Peripheral blood film · image size 400×400 · M8 digital microscope (Precipoint), 100× oil immersion:
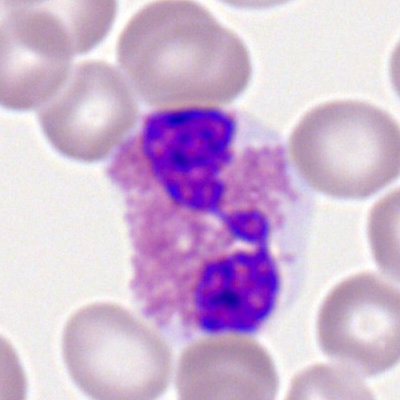
Q: What is the morphological classification of this cell?
A: An eosinophilic granulocyte.